Bone marrow aspirate smear · 250×250.
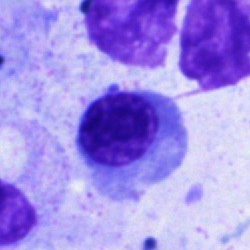

Showing a normoblast.